Bone marrow aspirate smear — 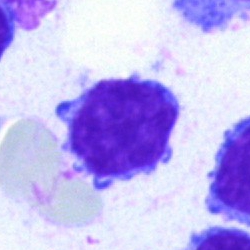

{"cell_type": "lymphocyte"}